Bone marrow aspirate smear; cropped around one cell:
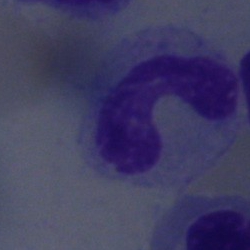

Neutrophil (band).